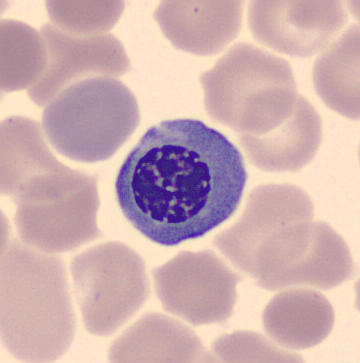

CellaVision DM96. Peripheral blood smear. Morphology consistent with a nucleated red blood cell.